Bone marrow aspirate smear · MGG-stained:
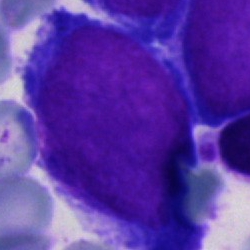
Morphological class: blast.